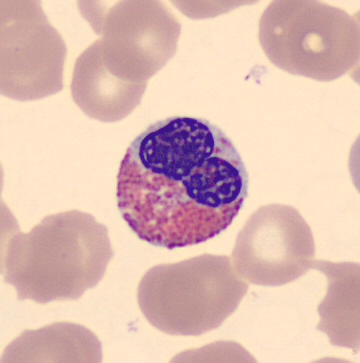 From a peripheral blood smear: an eosinophil.